Romanowsky-stained. Cropped around one cell. Peripheral blood film
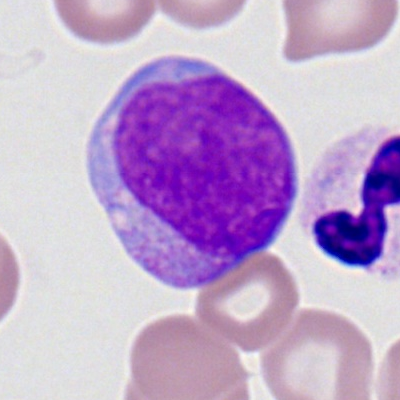Q: Which cell type is shown here?
A: A myeloblast.